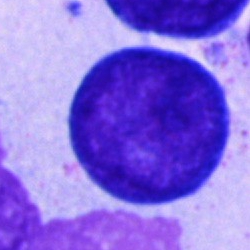
Cell — proerythroblast.